Bone marrow smear: 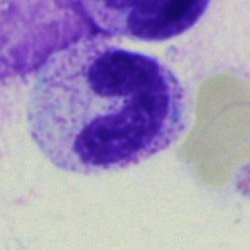Showing a stab cell.